Bone marrow aspirate smear.
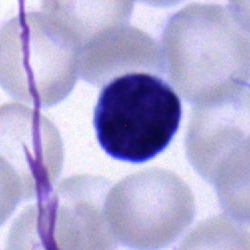This is a lymphocyte.